Bone marrow aspirate smear. Cell of interest centered in the field:
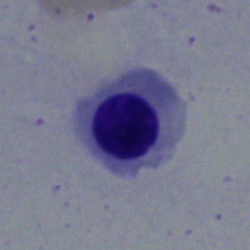

{"cell_type": "erythroblast", "lineage": "erythroid"}